Bone marrow smear
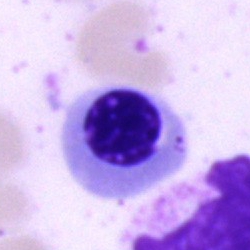 Morphological class — normoblast.